Bone marrow smear. 250×250 — 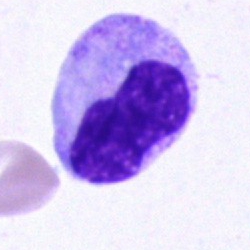 Morphology — metamyelocyte.